100× objective, oil immersion. Peripheral blood film — 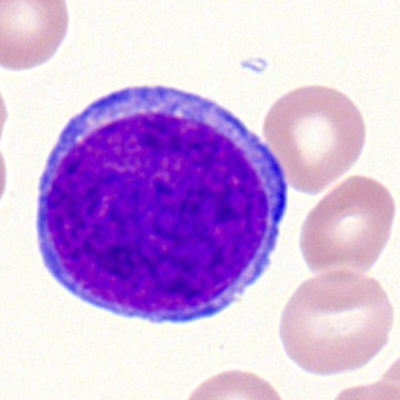
This is a myeloblast.